Bone marrow smear: 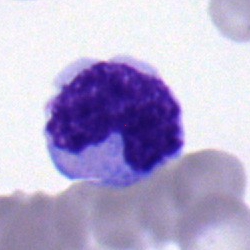

Specimen: bone marrow smear.
Morphological class: monocyte.
Lineage: myeloid.